Bone marrow aspirate smear:
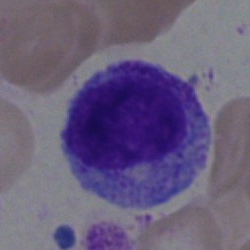

Myelocyte.